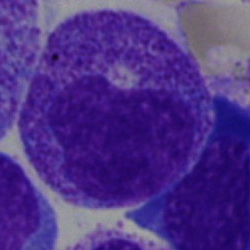
The classification is metamyelocyte.